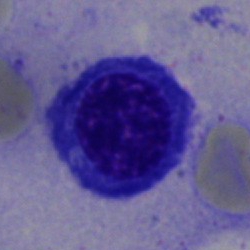

Q: What type of cell is this?
A: A normoblast.